Peripheral blood smear.
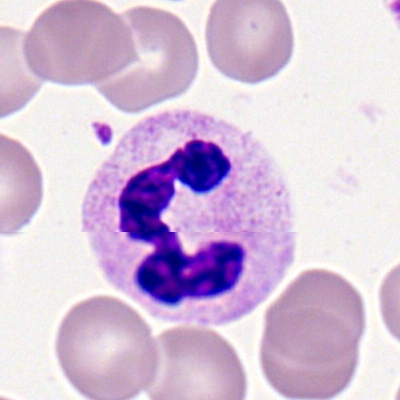Morphology consistent with a polymorphonuclear neutrophil.